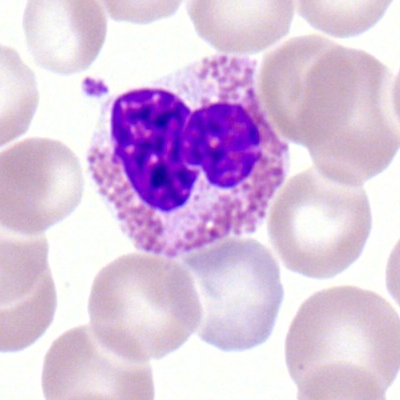An eosinophil.